250 by 250 pixels. Bone marrow aspirate smear. Pappenheim-stained:
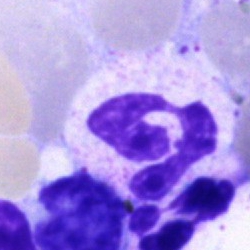
Classification — neutrophil (segmented).